Peripheral blood smear — 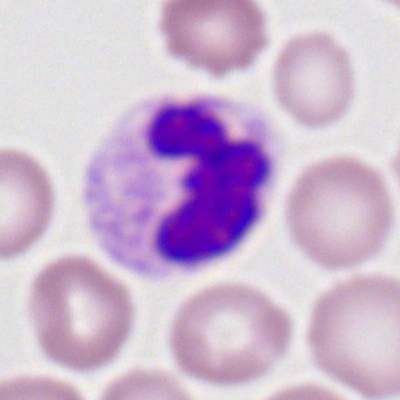Morphology → neutrophil (segmented).